MGG-stained · bone marrow aspirate smear
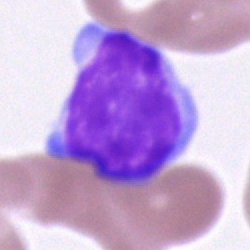
A lymphocyte.